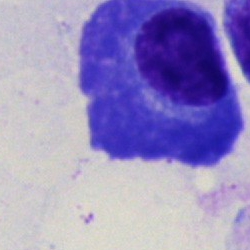

Classification: plasmacyte.